Bone marrow aspirate smear: 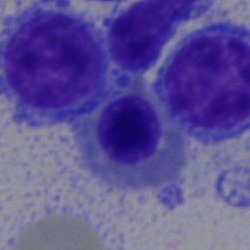
Impression → erythroblast.